Bone marrow aspirate smear — 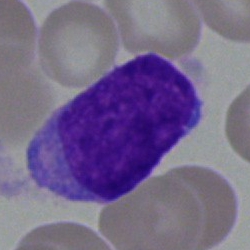Morphology — blast.